Bone marrow aspirate smear; May-Grünwald-Giemsa/Pappenheim stain — 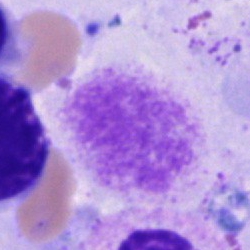

Cell at the center identified as an artifact.